Bone marrow smear
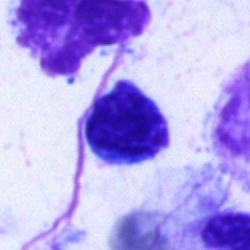

This is a lymphocyte.